Romanowsky-stained; peripheral blood smear; 100× objective, oil immersion: 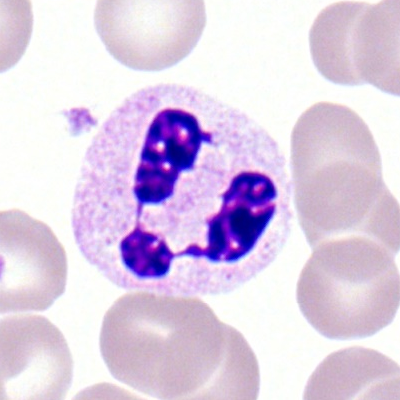A neutrophil (segmented).